Bone marrow aspirate smear: 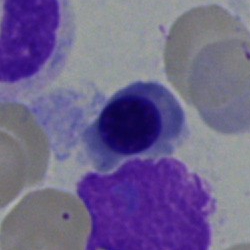

Specimen: bone marrow aspirate smear.
Cell type: nucleated red blood cell.